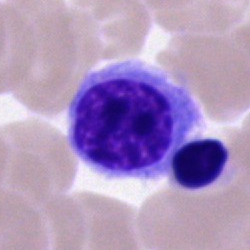

Morphological class — erythroblast.